Bone marrow smear; MGG-stained:
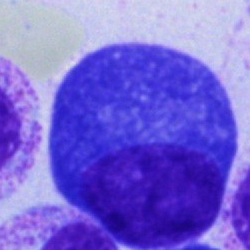

Morphological class = plasma cell.